Bone marrow aspirate smear:
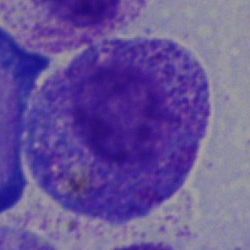

The cell is progranulocyte.